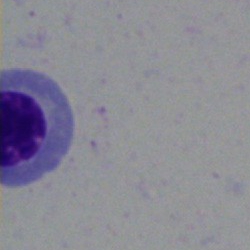{"cell_type": "nucleated red blood cell", "lineage": "erythroid"}